Peripheral blood film — 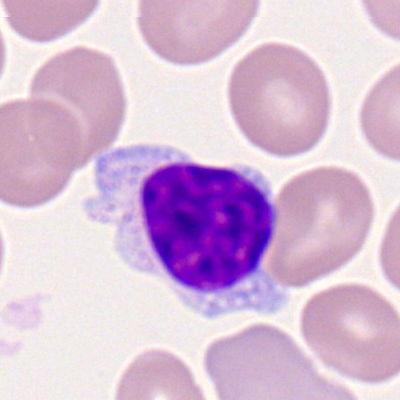 Showing a lymphocyte.